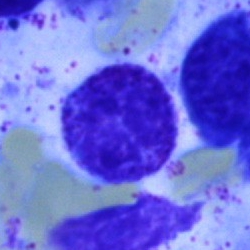
The classification is lymphocyte.